Bone marrow aspirate smear. Field centered on one cell. May-Grünwald-Giemsa stain.
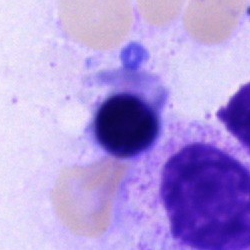
Q: What is the morphological classification of this cell?
A: A nucleated red cell.